Field centered on one cell; bone marrow smear.
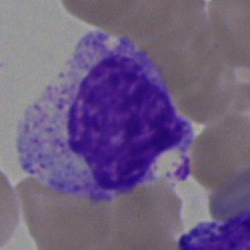Specimen: bone marrow aspirate smear.
Morphological class: myelocyte.
Lineage: myeloid.